Bone marrow aspirate smear
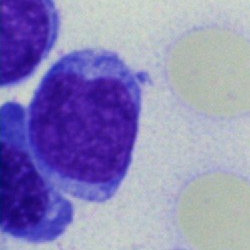Specimen: bone marrow aspirate smear.
Cell type: blast.